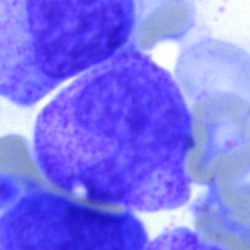Cell type: neutrophil (segmented).